Cell of interest centered in the field; bone marrow smear; 250×250
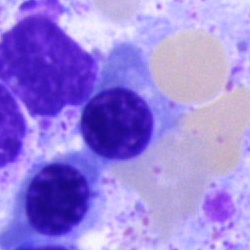

Q: Identify the cell.
A: A normoblast.